Bone marrow smear: 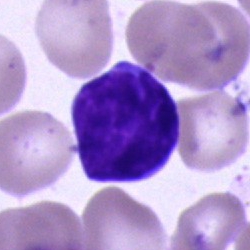
Cell: unidentifiable cell.